Peripheral blood smear:
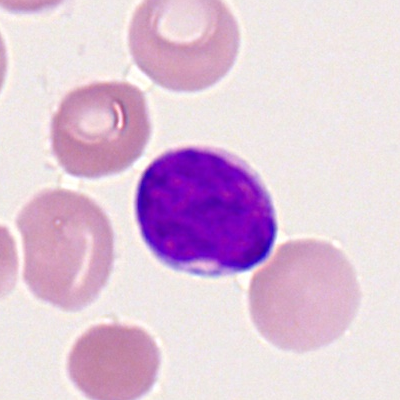
{"cell_type": "lymphocyte"}